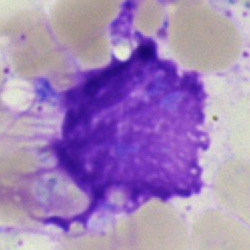{"cell_type": "artefact"}